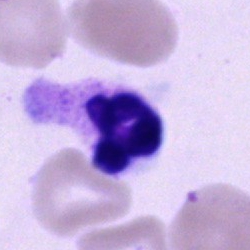

Morphology → polymorphonuclear neutrophil.